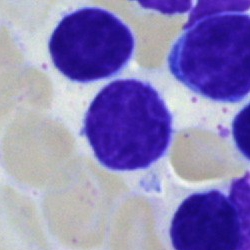Classification — lymphocyte.